Bone marrow smear.
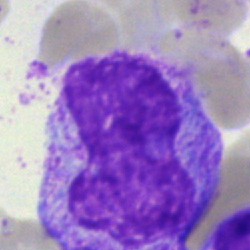

Cell: progranulocyte.